Bone marrow smear
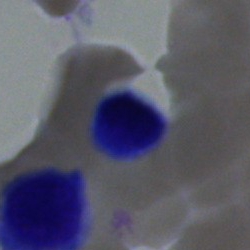

Specimen: bone marrow smear.
Cell: lymphocyte.
Lineage: lymphoid.